40× objective, oil immersion. Bone marrow aspirate smear:
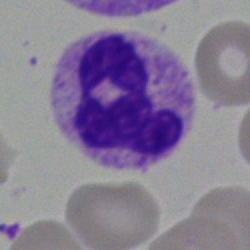 Segmented neutrophil.